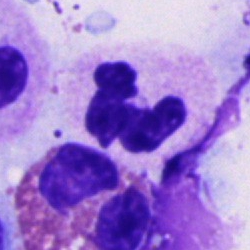

A polymorphonuclear neutrophil on a bone marrow smear.